Bone marrow smear.
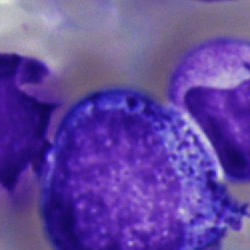 The cell shown is a promyelocyte.